Bone marrow aspirate smear; 40× oil immersion:
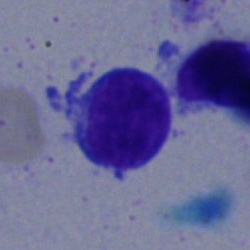
Specimen: bone marrow smear.
Cell: lymphocyte.
Lineage: lymphoid.